Bone marrow aspirate smear — 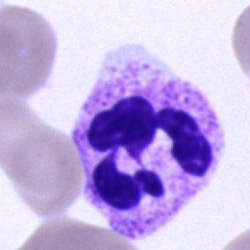
Showing a neutrophil (segmented).